Bone marrow smear:
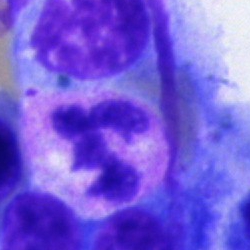

Morphology consistent with a neutrophil (segmented).